250×250 px; 40× oil immersion; bone marrow aspirate smear
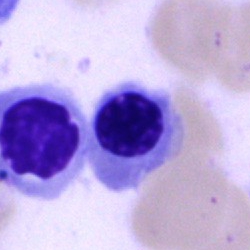 {"cell_type": "nucleated red cell", "lineage": "erythroid"}